Bone marrow aspirate smear — 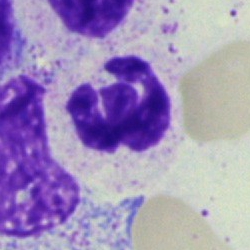

Cell type — segmented neutrophil.